Bone marrow smear.
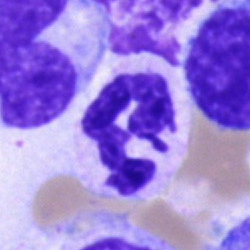
Cell: segmented neutrophil.